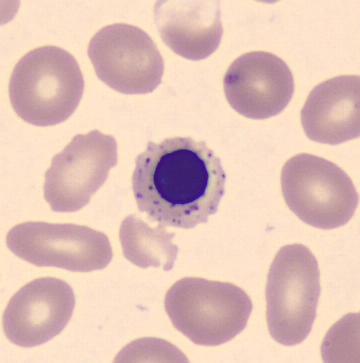
Impression → erythroblast.